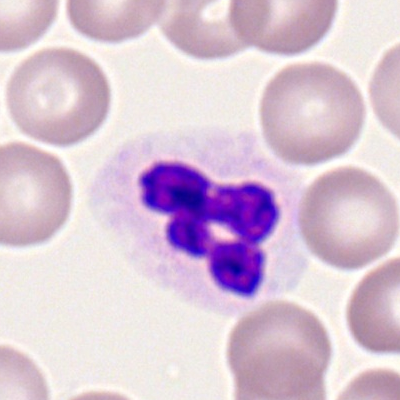
A segmented neutrophil on a peripheral blood smear.